Bone marrow smear.
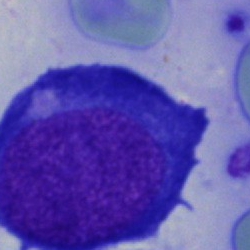 Q: What type of cell is this?
A: This is a normoblast.